Image size 250×250; bone marrow aspirate smear
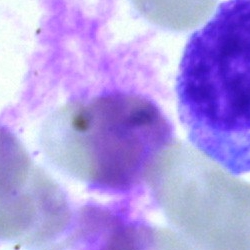An artefact.